Brightfield microscopy, 40× oil immersion; bone marrow smear; field centered on one cell: 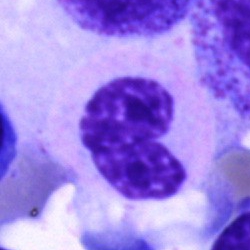Showing a neutrophil (segmented).